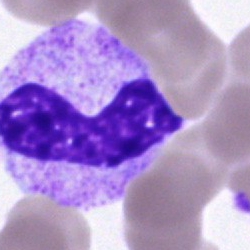A neutrophil (band) on a bone marrow smear.